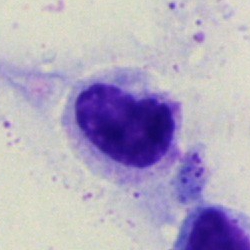 {"cell_type": "unidentifiable cell"}